Brightfield microscopy, 40× oil immersion; bone marrow smear; image size 250×250 — 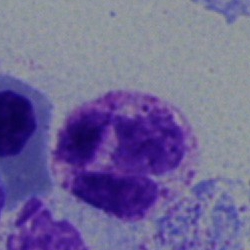

Cell type = basophilic granulocyte.